Bone marrow smear.
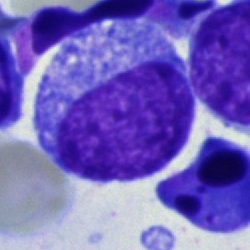 Q: Which cell type is shown here?
A: A blast.